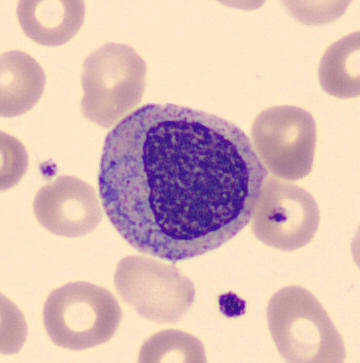Q: What is this?
A: Myelocyte.